Bone marrow smear — 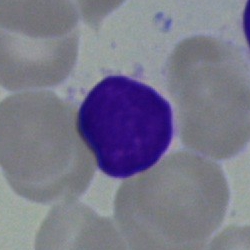Specimen: bone marrow smear.
Cell: lymphocyte.